Bone marrow aspirate smear · brightfield, 40× oil-immersion objective.
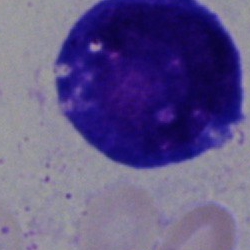
Impression → blast.